250 by 250 pixels · field centered on one cell · bone marrow smear: 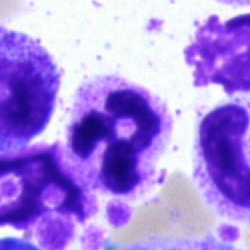Q: What type of cell is this?
A: Neutrophil (segmented).